40× objective, oil immersion. Bone marrow smear. Pappenheim-stained: 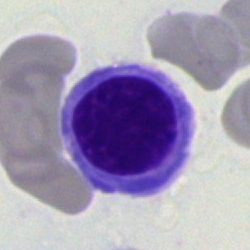The cell shown is a normoblast.